400×400 px. Peripheral blood film. Romanowsky-stained — 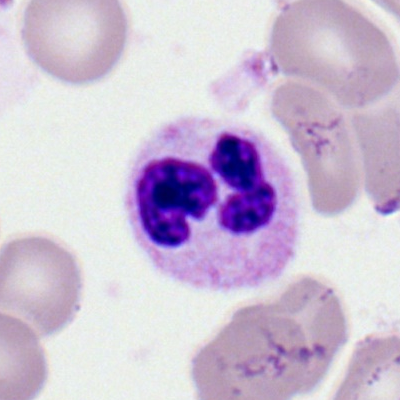

This is a polymorphonuclear neutrophil.